250 by 250 pixels · bone marrow smear.
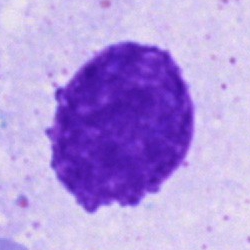

Specimen: bone marrow smear.
Morphological class: artefact.